May-Grünwald-Giemsa/Pappenheim stain. Bone marrow smear. 250 by 250 pixels.
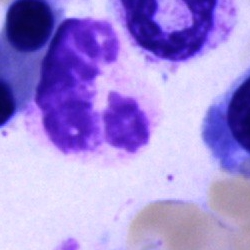 Q: What is shown here?
A: This is a segmented neutrophil.